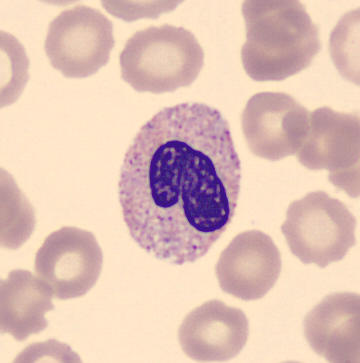
A neutrophil (band).

Preparation: 360×363 px · CellaVision DM96 · peripheral blood smear.